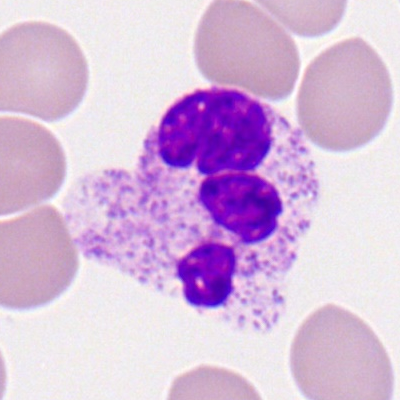
A segmented neutrophil.